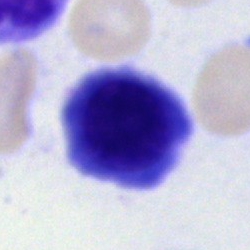An erythroblast on a bone marrow smear.